40× objective, oil immersion · bone marrow smear · cropped around one cell:
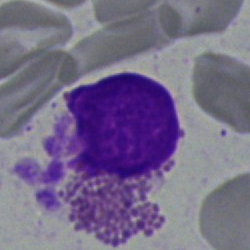
Morphology consistent with an eosinophil.